Bone marrow smear; 40× objective, oil immersion — 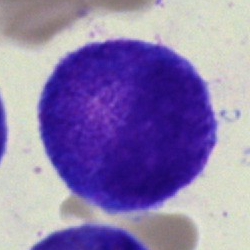Progranulocyte.